MGG-stained. Bone marrow smear:
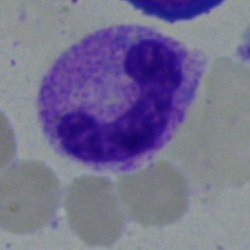Q: What is shown here?
A: This is a band neutrophil.